Bone marrow aspirate smear; cropped around one cell.
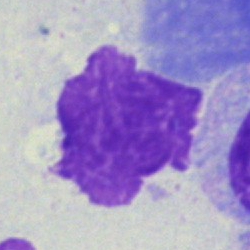Specimen: bone marrow aspirate smear.
Cell: artifact.